Bone marrow smear
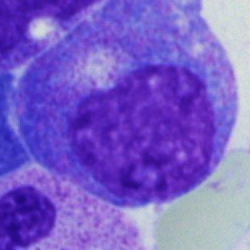Cell type = promyelocyte.